Bone marrow smear: 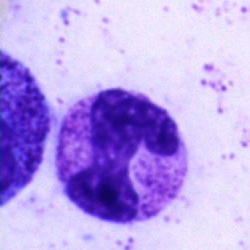

Morphological class = segmented neutrophil.